Bone marrow smear
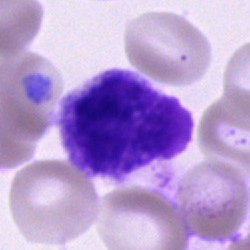
An artifact.